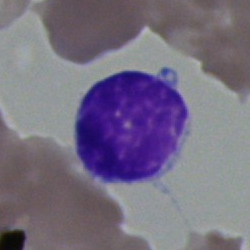 Q: What cell is this?
A: It is a lymphocyte.